Bone marrow aspirate smear: 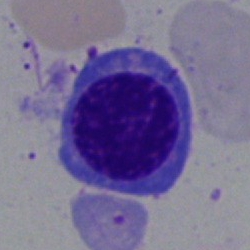
A normoblast.